Bone marrow smear.
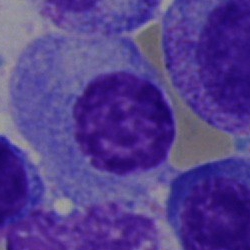 Impression → plasma cell.